250 by 250 pixels · bone marrow smear:
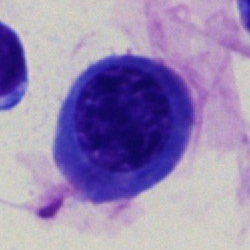 {"cell_type": "normoblast"}